250×250. Bone marrow aspirate smear. Pappenheim-stained.
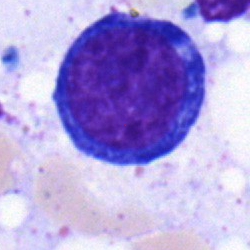

Morphology consistent with a pronormoblast.